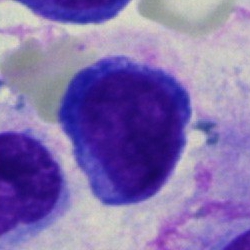Single-cell crop from a bone marrow smear: lymphocyte.